Bone marrow aspirate smear — 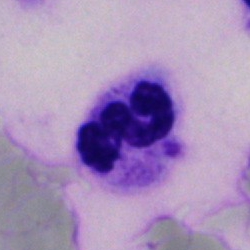 Cell: neutrophil (segmented).